Bone marrow aspirate smear:
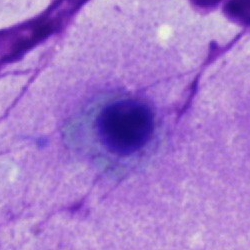 Q: What is shown here?
A: A nucleated red blood cell.